Bone marrow aspirate smear
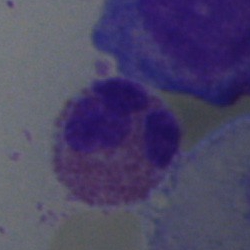 Morphology consistent with an eosinophil.